Bone marrow smear · May-Grünwald-Giemsa/Pappenheim stain · field centered on one cell
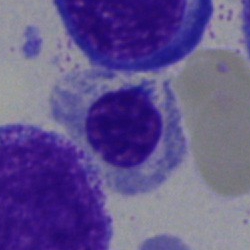
Showing an erythroblast.